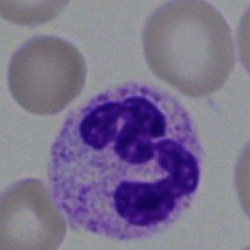
This is a segmented neutrophil.